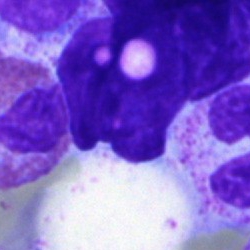
Q: What is shown here?
A: Artifact.